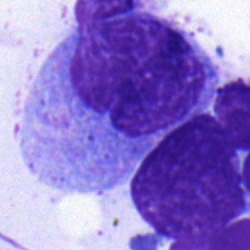
Q: What is the morphological classification of this cell?
A: It is a monocyte.